Field centered on one cell; peripheral blood smear — 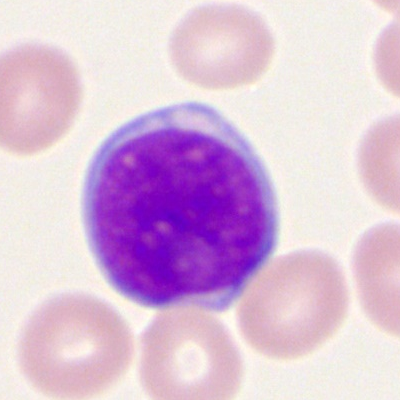

Q: What is the morphological classification of this cell?
A: This is a myeloblast.